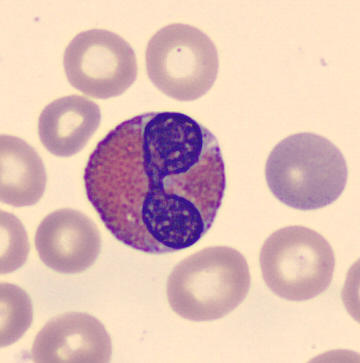

Image: Single-cell crop · peripheral blood film.

Classification = eosinophilic granulocyte.